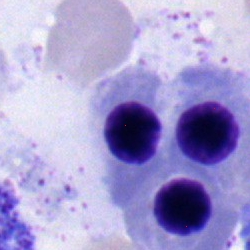 Cell type: normoblast.